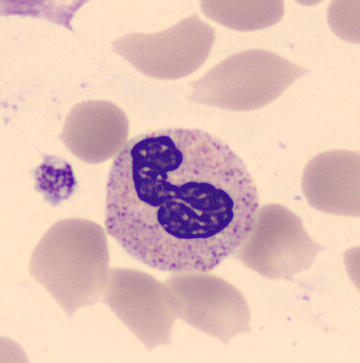
Morphology — polymorphonuclear neutrophil.